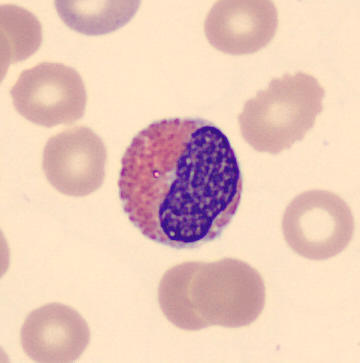 Q: What is shown here?
A: An eosinophilic granulocyte.

Peripheral blood smear.